Bone marrow smear:
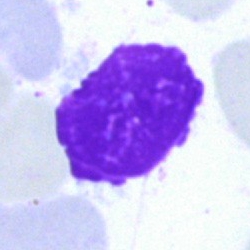
This is an artefact.